May-Grünwald-Giemsa stain · bone marrow smear · field centered on one cell
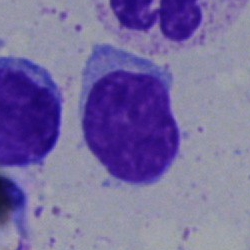
Specimen: bone marrow smear.
Cell type: lymphocyte.
Lineage: lymphoid.